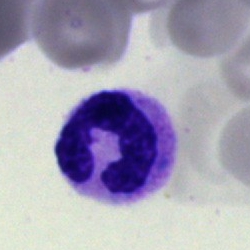

Impression → segmented neutrophil.